Bone marrow aspirate smear — 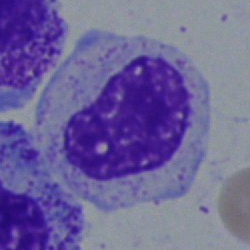Morphology consistent with a metamyelocyte.